Cell of interest centered in the field; bone marrow smear.
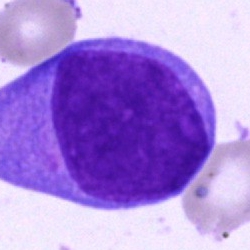

Q: What is the morphological classification of this cell?
A: Blast cell.